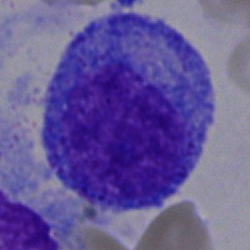 Morphological class — blast.